Bone marrow smear · MGG-stained:
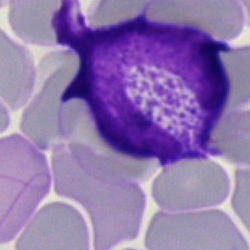 Q: What is the morphological classification of this cell?
A: It is a stab cell.